Brightfield microscopy, 40× oil immersion; bone marrow smear:
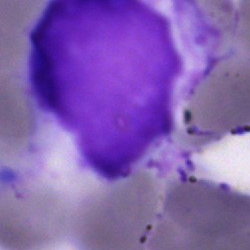
Showing an artifact.